250×250 px. Brightfield microscopy, 40× oil immersion. Bone marrow smear.
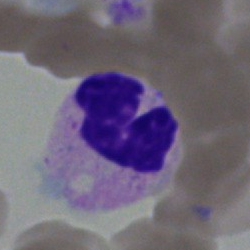
Classification = segmented neutrophil.